Bone marrow smear. Single-cell crop
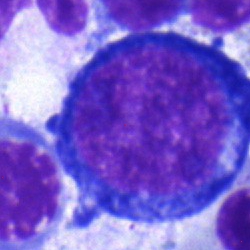

Morphology consistent with a proerythroblast.